Bone marrow smear.
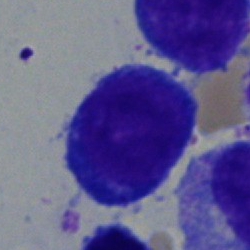 The cell type is proerythroblast.